Bone marrow smear; 40× objective, oil immersion; Pappenheim-stained.
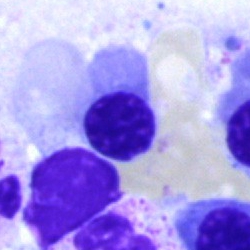
Specimen: bone marrow aspirate smear.
Morphological class: nucleated red cell.
Lineage: erythroid.